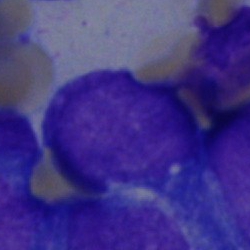

Bone marrow smear showing a blast cell.